Single-cell crop · bone marrow aspirate smear · MGG-stained:
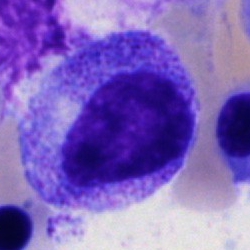
Cell at the center identified as a promyelocyte.